Peripheral blood smear: 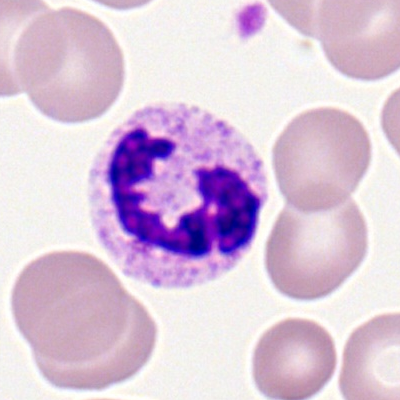Specimen: peripheral blood film.
Classification: segmented neutrophil.